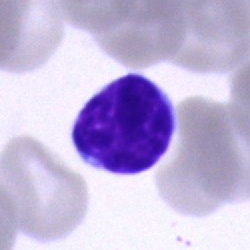
Specimen: bone marrow aspirate smear.
Classification: lymphocyte.